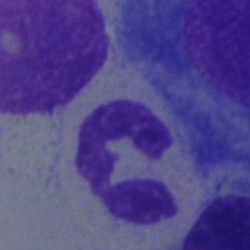

{"cell_type": "polymorphonuclear neutrophil"}